250 by 250 pixels · bone marrow smear — 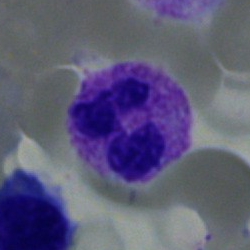

Q: What cell is this?
A: A neutrophil (segmented).